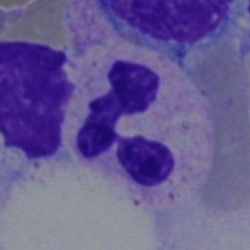

Cell = polymorphonuclear neutrophil.